Bone marrow smear.
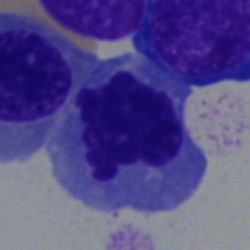

Morphological class = nucleated red blood cell.